Bone marrow smear:
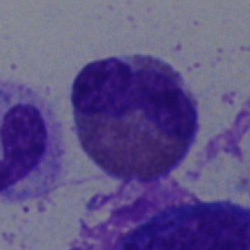
Q: What is the morphological classification of this cell?
A: It is an eosinophil.